Bone marrow smear.
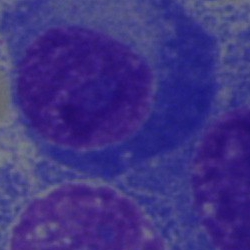 Q: What is the morphological classification of this cell?
A: It is a plasma cell.